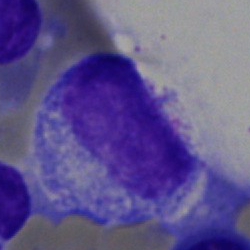{"cell_type": "promyelocyte", "lineage": "myeloid"}